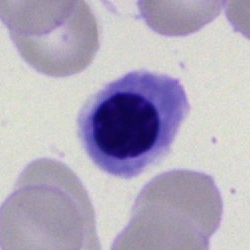{"cell_type": "erythroblast"}